Bone marrow smear; 250×250 px.
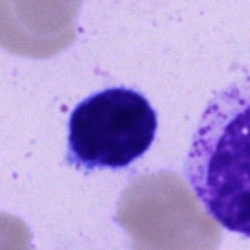

This is a plasmacyte.